Bone marrow aspirate smear · cell of interest centered in the field: 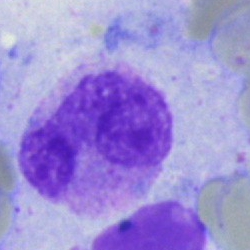 Band-form neutrophil.